Bone marrow smear · cell of interest centered in the field — 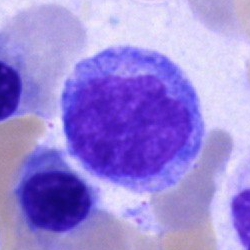
Morphology consistent with a monocyte.